Bone marrow aspirate smear
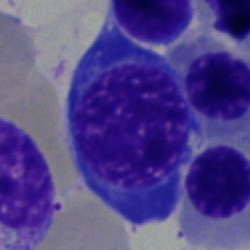The cell is nucleated red blood cell.